Bone marrow smear — 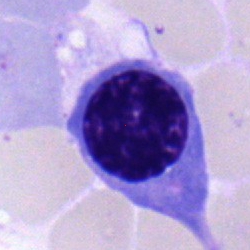
The classification is erythroblast.